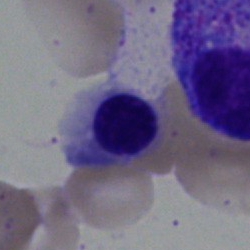
Morphology consistent with a normoblast.